Bone marrow smear
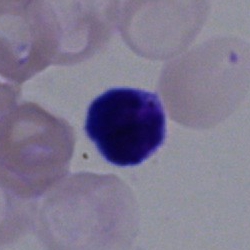 Q: What type of cell is this?
A: It is a lymphocyte.